Bone marrow aspirate smear: 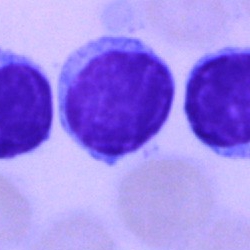Q: What type of cell is this?
A: It is a lymphocyte.